Bone marrow smear: 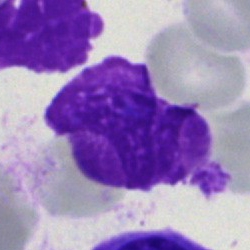

The cell shown is an artifact.